Bone marrow smear · single-cell crop: 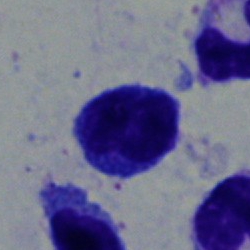

This is a lymphocyte.